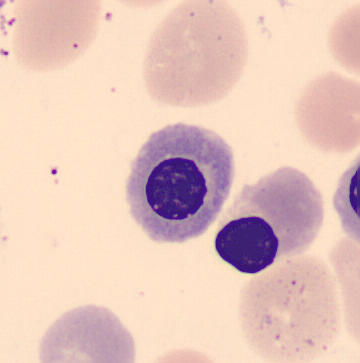
Peripheral blood smear.
Cell at the center identified as a normoblast.